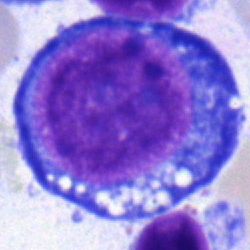 Single-cell crop from a bone marrow smear: proerythroblast.